Bone marrow smear:
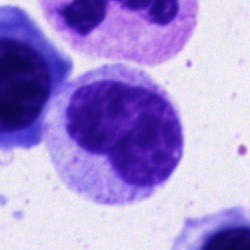

This is a metamyelocyte.